Bone marrow smear; brightfield, 40× oil-immersion objective: 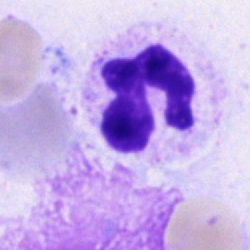Morphological class = polymorphonuclear neutrophil.